Peripheral blood film:
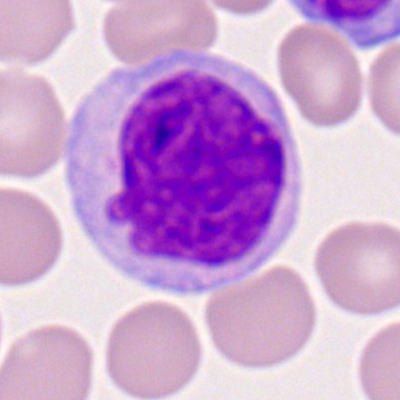

{"cell_type": "monocyte"}